Bone marrow smear — 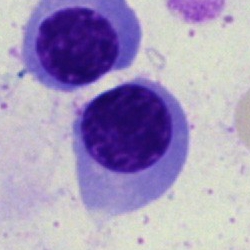

Showing a nucleated red cell.